Bone marrow aspirate smear:
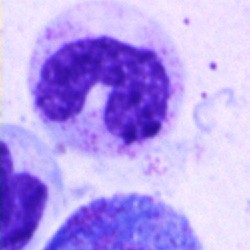 This is a stab cell.